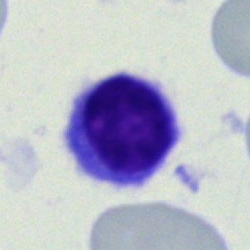 Cell at the center identified as a lymphocyte.